Bone marrow aspirate smear. 250 by 250 pixels. Pappenheim-stained — 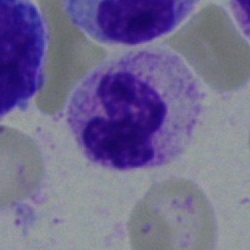 Morphology consistent with a neutrophil (band).